Peripheral blood film.
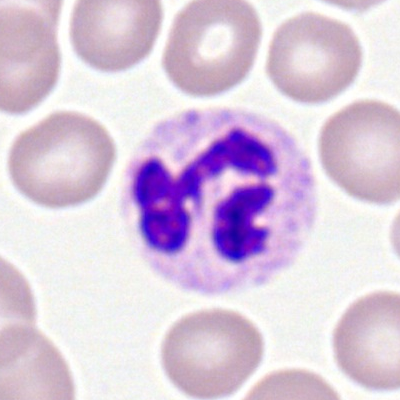

Impression → neutrophil (segmented).